Bone marrow smear.
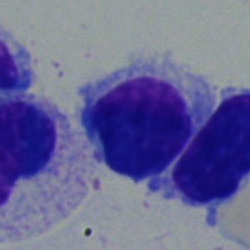

{"cell_type": "lymphocyte", "lineage": "lymphoid"}